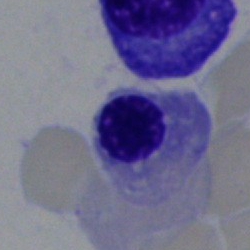Cell: nucleated red blood cell.